MGG-stained. Bone marrow aspirate smear:
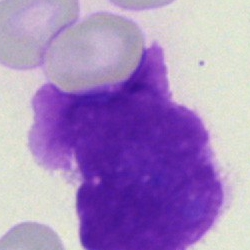 Q: What is shown here?
A: Artefact.